Bone marrow smear:
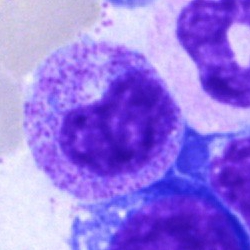

The cell shown is a myelocyte.